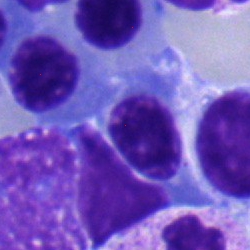Q: What type of cell is this?
A: Normoblast.